250×250; bone marrow smear; May-Grünwald-Giemsa stain — 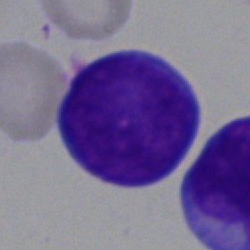 Q: What cell is this?
A: A blast.